Bone marrow smear: 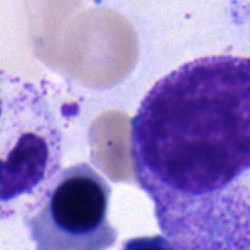
Impression → proerythroblast.